Bone marrow aspirate smear; 250×250; MGG-stained.
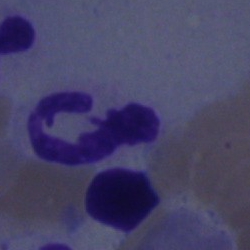

Specimen: bone marrow smear.
Morphological class: segmented neutrophil.